Bone marrow aspirate smear: 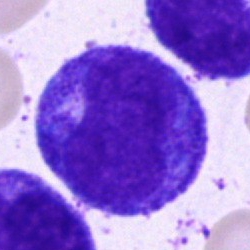Morphological class: promyelocyte.